Bone marrow aspirate smear; 250×250; Pappenheim-stained:
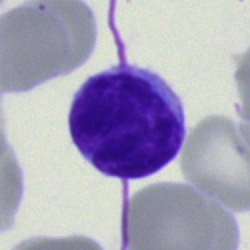Specimen: bone marrow smear.
Classification: lymphocyte.
Lineage: lymphoid.